Bone marrow smear:
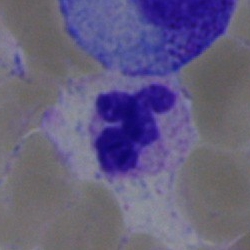

The cell shown is a neutrophil (segmented).